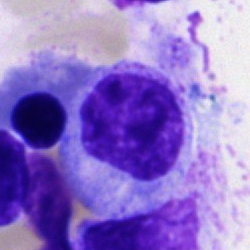Classification = lymphocyte.